Bone marrow smear; brightfield, 40× oil-immersion objective
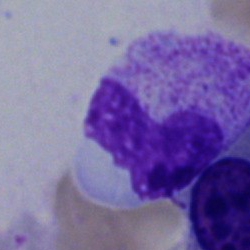Cell — band-form neutrophil.